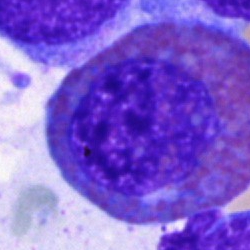
Morphology → eosinophil.